Bone marrow smear: 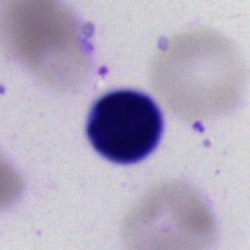

{"cell_type": "lymphocyte", "lineage": "lymphoid"}